Bone marrow smear
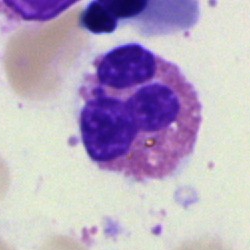{"cell_type": "eosinophilic granulocyte", "lineage": "myeloid"}